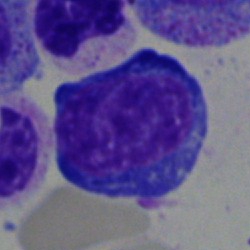

Cell at the center identified as a pronormoblast.